Bone marrow smear.
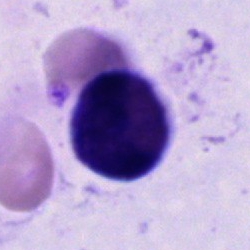

The cell type is unidentifiable cell.